Field centered on one cell. 250×250 px. Bone marrow smear:
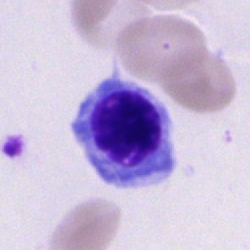

Q: What is the morphological classification of this cell?
A: It is a nucleated red cell.